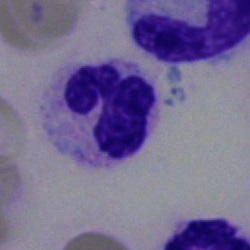Morphology — neutrophil (segmented).